Peripheral blood smear
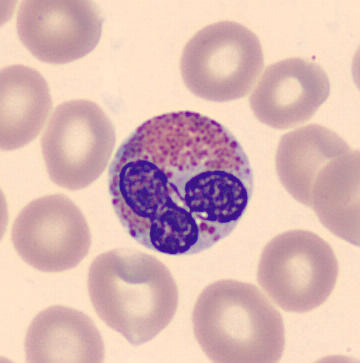Morphology consistent with an eosinophil.